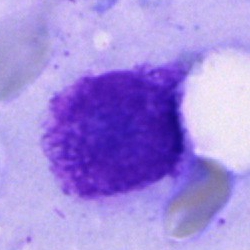 Morphological class: artifact.